Bone marrow aspirate smear · 250×250 · Pappenheim-stained: 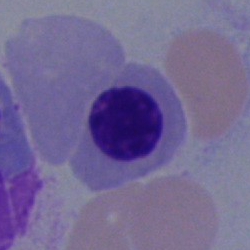
{"cell_type": "erythroblast", "lineage": "erythroid"}